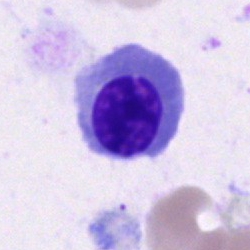Morphology → erythroblast.